Bone marrow aspirate smear.
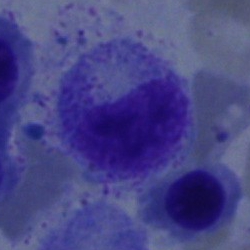 Morphology consistent with a myelocyte.